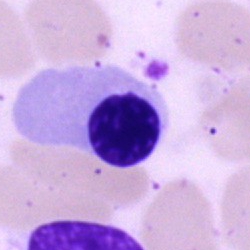{"cell_type": "normoblast"}